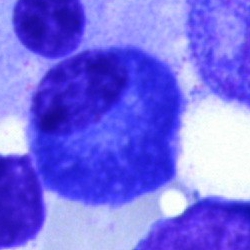Showing a plasma cell.